Bone marrow aspirate smear
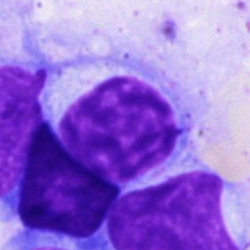 Q: Which cell type is shown here?
A: Lymphocyte.